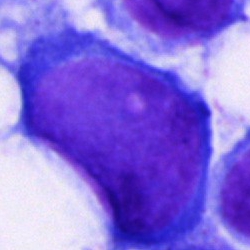
Q: Identify the cell.
A: A pronormoblast.